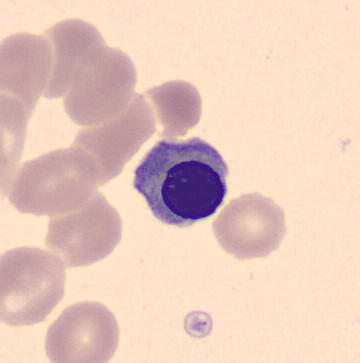

Classification: nucleated red cell.